250×250; cell of interest centered in the field; bone marrow smear — 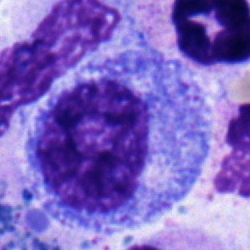Cell — promyelocyte.